Bone marrow aspirate smear. 250×250: 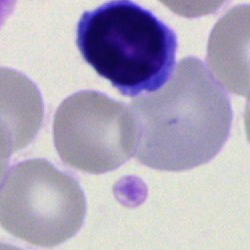 Morphology consistent with a lymphocyte.